Field centered on one cell · Pappenheim-stained · bone marrow smear:
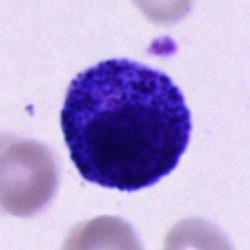Q: What cell is this?
A: This is a progranulocyte.